Bone marrow aspirate smear.
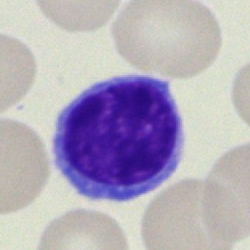
Specimen: bone marrow aspirate smear.
Cell: lymphocyte.